Bone marrow aspirate smear.
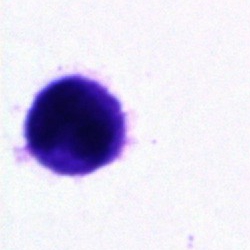

Q: What is shown here?
A: It is an unidentifiable cell.